Bone marrow smear — 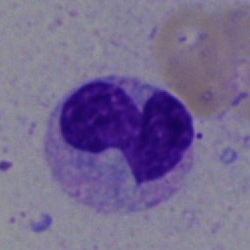 {"cell_type": "band neutrophil", "lineage": "myeloid"}